Single-cell crop; bone marrow aspirate smear; 40× objective, oil immersion: 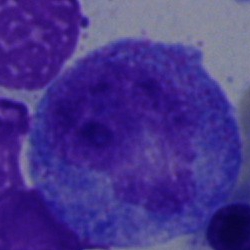

The classification is progranulocyte.